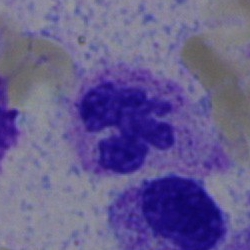 Impression — polymorphonuclear neutrophil.